250×250 · bone marrow smear — 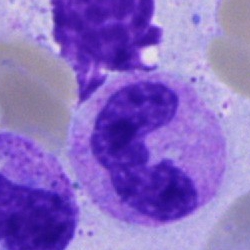

Specimen: bone marrow smear.
Morphological class: neutrophil (segmented).
Lineage: myeloid.